Bone marrow aspirate smear:
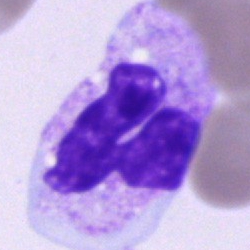Morphology — neutrophil (segmented).